Bone marrow smear; cell of interest centered in the field — 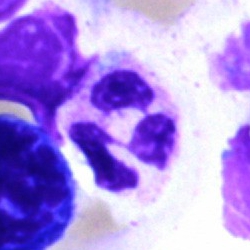

A segmented neutrophil.